Bone marrow smear; 40× objective, oil immersion.
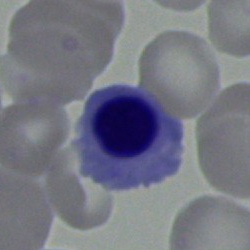
Q: What type of cell is this?
A: It is an erythroblast.